Bone marrow aspirate smear. 250×250 px — 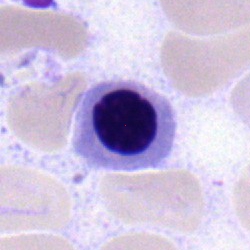
Morphology consistent with a normoblast.